Bone marrow aspirate smear; Pappenheim-stained: 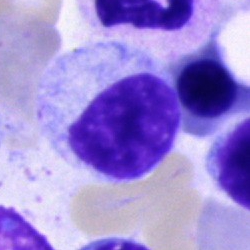
Specimen: bone marrow smear.
Morphological class: lymphocyte.